Bone marrow aspirate smear. Pappenheim-stained:
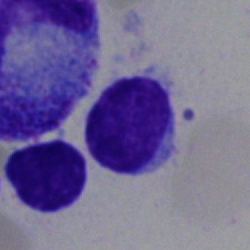
Morphology — lymphocyte.